Bone marrow aspirate smear. Cell of interest centered in the field: 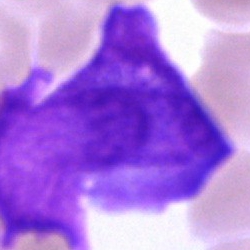
The cell shown is a blast.